Peripheral blood film: 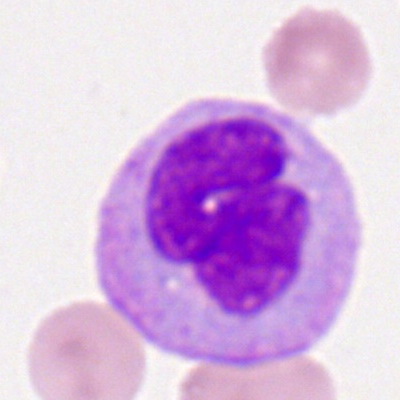
Cell type — monocyte.